MGG-stained; bone marrow smear.
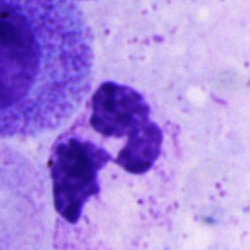
Showing a neutrophil (segmented).